Bone marrow smear. MGG-stained — 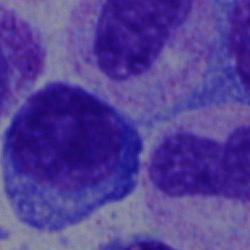 Q: What cell is this?
A: Plasma cell.